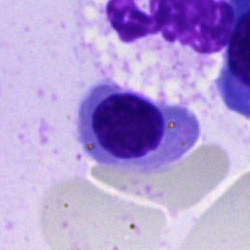 This is an erythroblast.